Bone marrow smear. Single-cell crop — 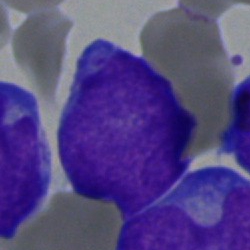Morphology consistent with a blast.